May-Grünwald-Giemsa/Pappenheim stain · bone marrow aspirate smear.
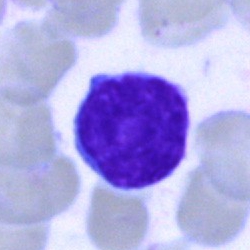

Q: What type of cell is this?
A: Lymphocyte.